Bone marrow aspirate smear · cropped around one cell:
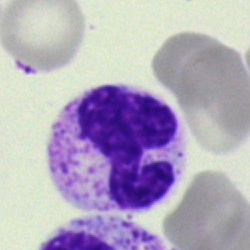

Segmented neutrophil.